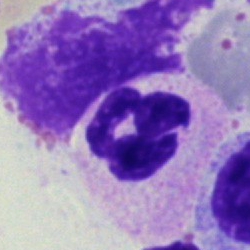The cell is polymorphonuclear neutrophil.